Brightfield microscopy, 40× oil immersion; bone marrow aspirate smear; May-Grünwald-Giemsa/Pappenheim stain.
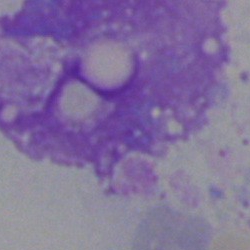 Cell type = artefact.